250×250 · bone marrow aspirate smear · Pappenheim-stained.
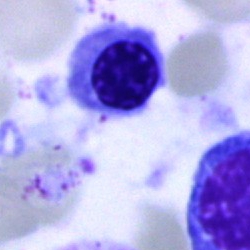
This is an erythroblast.